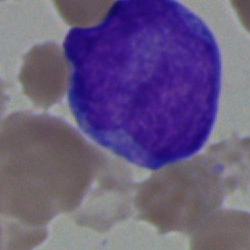

This is a blast.